Bone marrow aspirate smear:
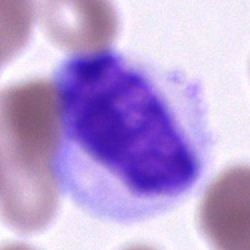 Classification: unidentifiable cell.